Bone marrow aspirate smear: 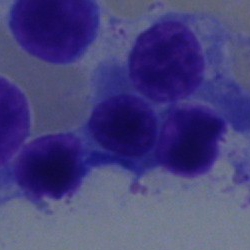Morphology consistent with a nucleated red cell.